Bone marrow smear — 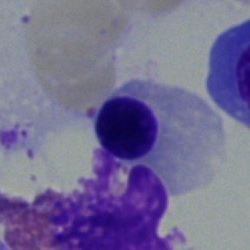The cell shown is a normoblast.